250×250 · bone marrow smear · cropped around one cell
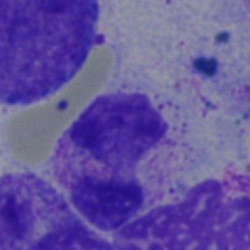
The cell shown is a neutrophil (segmented).